Bone marrow aspirate smear:
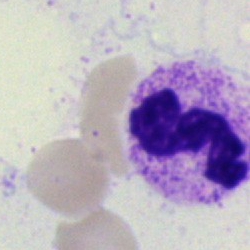Showing a segmented neutrophil.